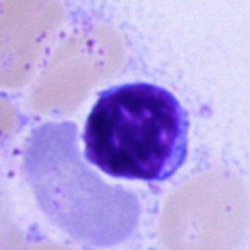
Q: What is shown here?
A: A lymphocyte.